250×250 · bone marrow aspirate smear — 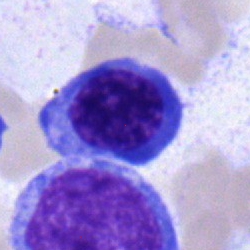

The morphological class is nucleated red blood cell.